Bone marrow aspirate smear · 40× objective, oil immersion
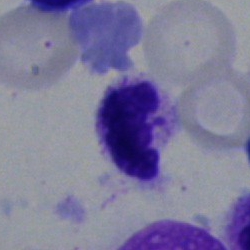
Morphology consistent with a neutrophil (segmented).